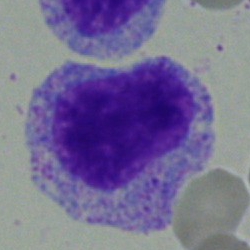

Bone marrow smear showing a myelocyte.